40× oil immersion · bone marrow aspirate smear:
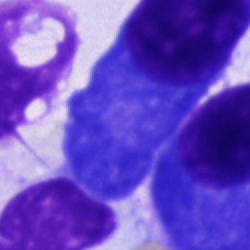Cell — plasma cell.